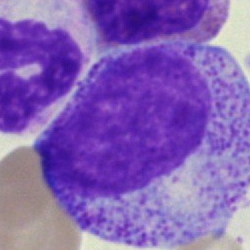Impression → progranulocyte.